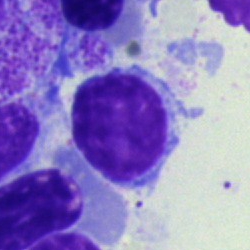 Q: Which cell type is shown here?
A: A lymphocyte.